Bone marrow smear. Image size 250×250: 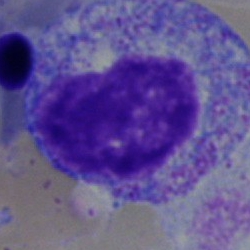

This is a myelocyte.